Bone marrow aspirate smear:
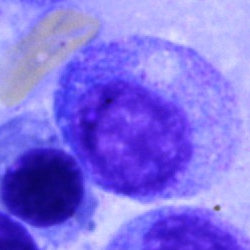

Classification = progranulocyte.